40× objective, oil immersion · bone marrow smear.
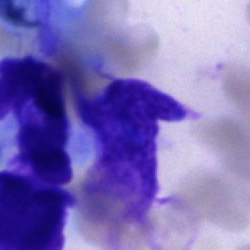 Morphological class = artefact.